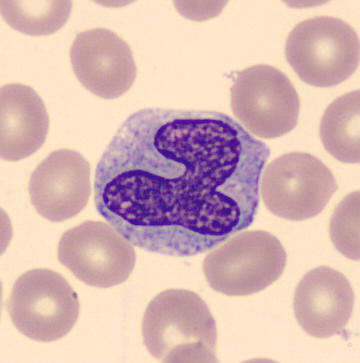 The classification is monocyte.